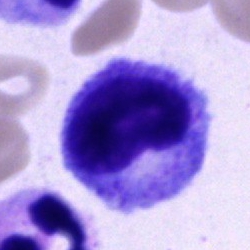A promyelocyte.